Bone marrow aspirate smear.
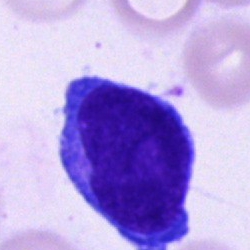 The morphological class is blast cell.